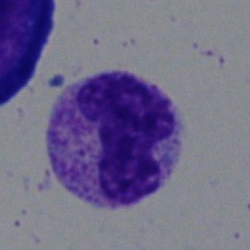 Morphology consistent with a metamyelocyte.